Brightfield microscopy, 40× oil immersion; bone marrow aspirate smear; 250×250: 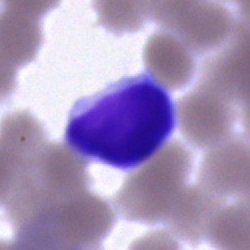This is a plasma cell.